Pappenheim-stained · bone marrow smear — 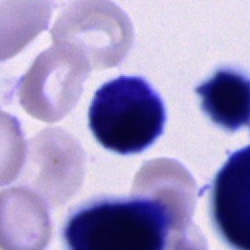Unidentifiable cell.